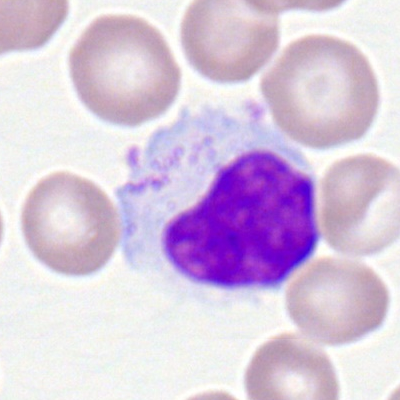

Cell type = typical lymphocyte.